Peripheral blood smear
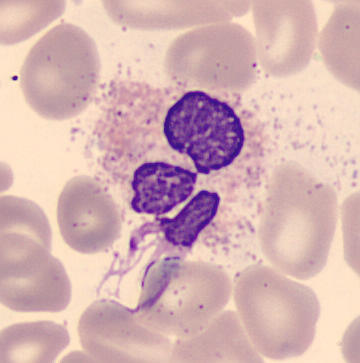 The cell type is segmented neutrophil.